Bone marrow smear — 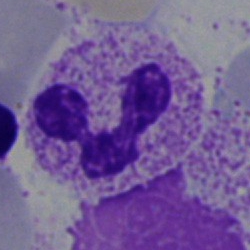 Morphology — segmented neutrophil.